Bone marrow smear:
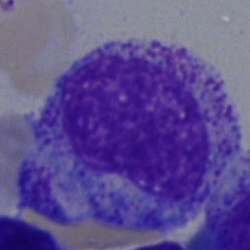 Q: What is the morphological classification of this cell?
A: Myelocyte.